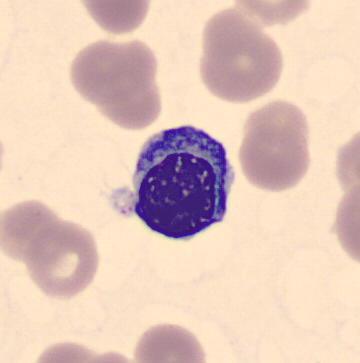
Cell type: nucleated red cell.